Bone marrow aspirate smear — 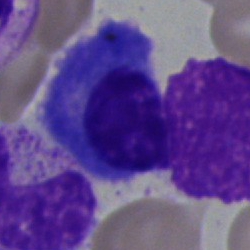
Specimen: bone marrow aspirate smear.
Classification: plasmacyte.